250 by 250 pixels; bone marrow aspirate smear:
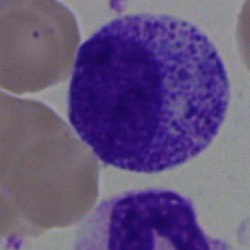

This is a myelocyte.